Bone marrow aspirate smear · May-Grünwald-Giemsa/Pappenheim stain — 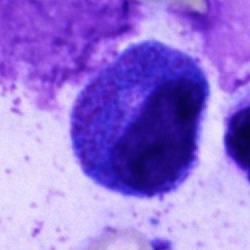 Morphological class: promyelocyte.